Bone marrow smear: 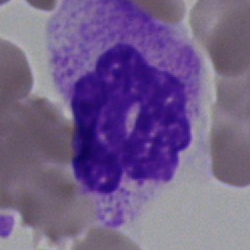 Morphology consistent with a neutrophil (segmented).